Single-cell crop. Peripheral blood film:
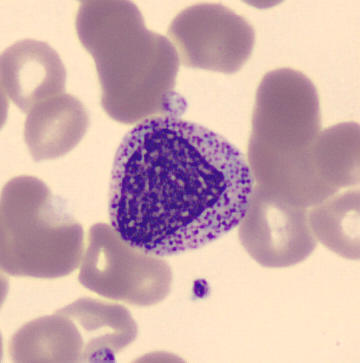
Specimen: peripheral blood smear.
Cell type: myelocyte.
Lineage: myeloid.